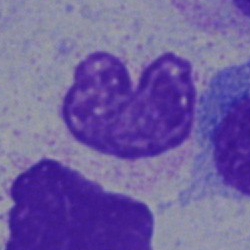Morphology → neutrophil (band).